Cell of interest centered in the field. Bone marrow smear:
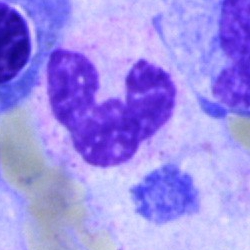Q: What is the morphological classification of this cell?
A: Segmented neutrophil.